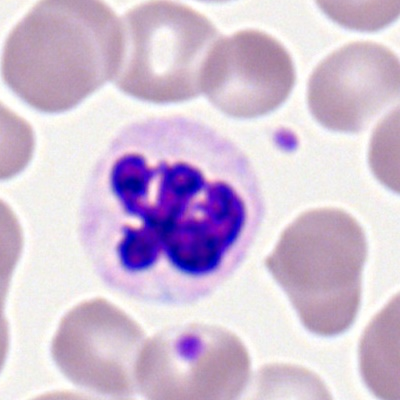

Polymorphonuclear neutrophil.